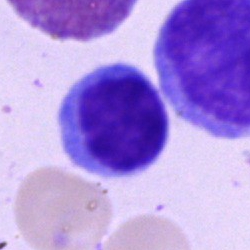Cell at the center identified as a lymphocyte.